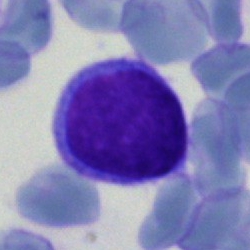{"cell_type": "blast cell"}